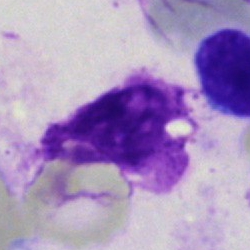
Bone marrow smear showing an artifact.